Bone marrow smear — 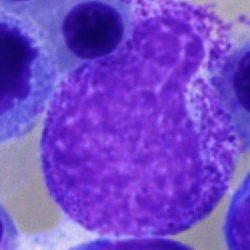

The cell is promyelocyte.